Single-cell crop; May-Grünwald-Giemsa stain; bone marrow smear: 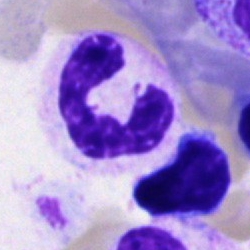 Specimen: bone marrow smear.
Cell type: band-form neutrophil.